Bone marrow smear:
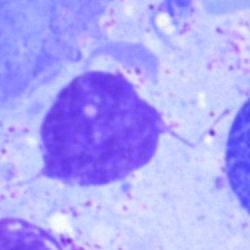Specimen: bone marrow smear.
Morphological class: artifact.